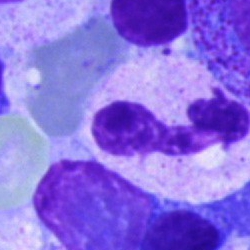 Q: What is shown here?
A: Segmented neutrophil.